Bone marrow smear:
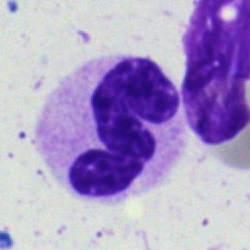

Cell — neutrophil (segmented).